Peripheral blood film:
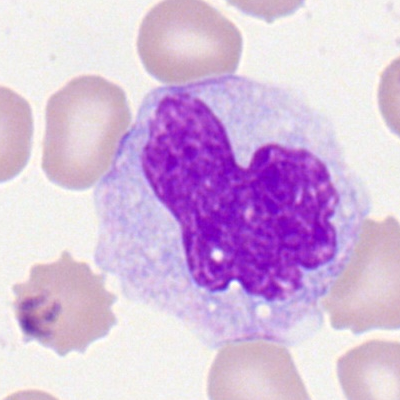Showing a monocyte.